Bone marrow aspirate smear:
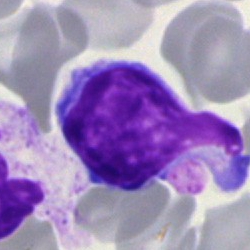Showing a lymphocyte.